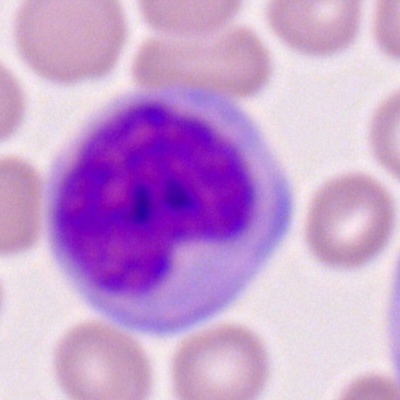
Specimen: peripheral blood smear.
Morphological class: monocyte.
Lineage: myeloid.